250×250. Bone marrow smear. 40× oil immersion.
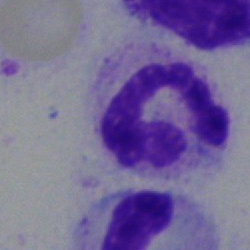Specimen: bone marrow aspirate smear.
Morphological class: polymorphonuclear neutrophil.
Lineage: myeloid.